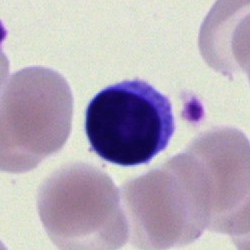
Cell at the center identified as a lymphocyte.